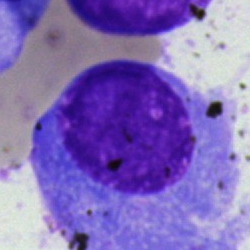
Q: What is the morphological classification of this cell?
A: It is a plasmacyte.